Bone marrow smear · 250×250 px.
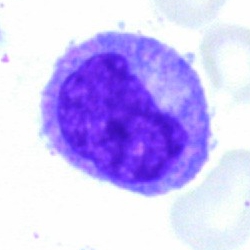 Specimen: bone marrow aspirate smear.
Morphological class: progranulocyte.
Lineage: myeloid.